Bone marrow smear:
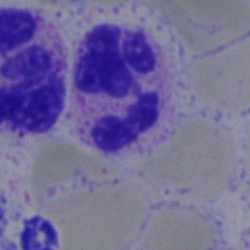

Cell = polymorphonuclear neutrophil.